Bone marrow smear.
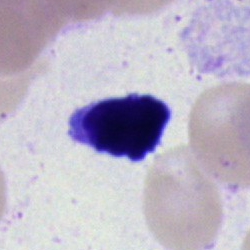

Specimen: bone marrow aspirate smear.
Classification: artefact.